Bone marrow aspirate smear. 40× oil immersion:
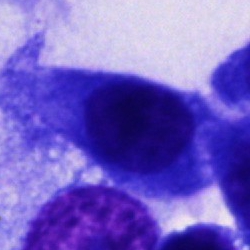
Classification: cell not matching the other categories.